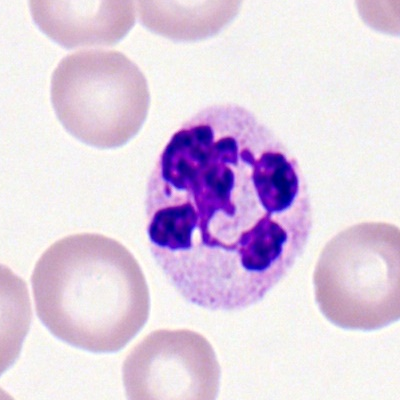
Q: Identify the cell.
A: This is a polymorphonuclear neutrophil.